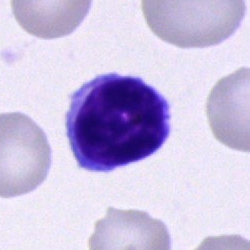 This is a lymphocyte.